40× objective, oil immersion · field centered on one cell · bone marrow aspirate smear — 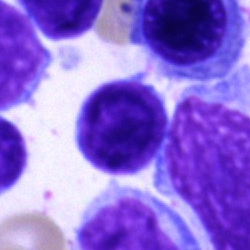Lymphocyte.